Bone marrow aspirate smear
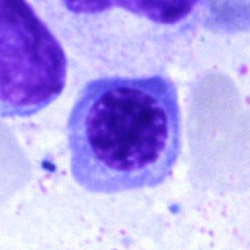 The cell shown is a normoblast.